Bone marrow smear: 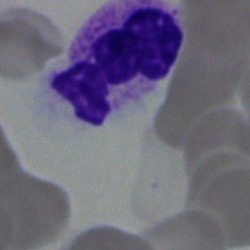

Morphology — polymorphonuclear neutrophil.